Cropped around one cell · image size 250×250 · bone marrow smear — 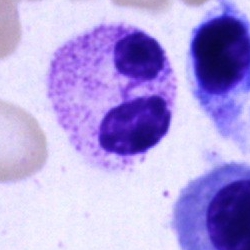

Cell at the center identified as a polymorphonuclear neutrophil.